250×250 px · bone marrow aspirate smear:
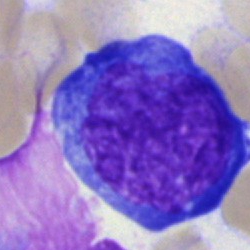

Q: Which cell type is shown here?
A: This is a blast.